Bone marrow aspirate smear; 250×250 — 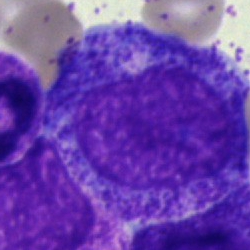

Impression — myelocyte.